Bone marrow aspirate smear. 250 by 250 pixels: 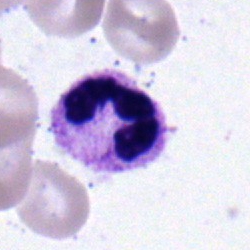
The cell shown is a polymorphonuclear neutrophil.